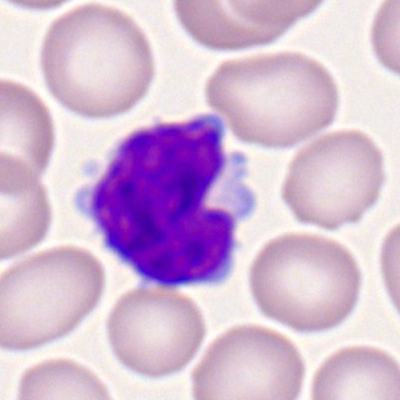 Cell = typical lymphocyte.